Bone marrow aspirate smear. Brightfield, 40× oil-immersion objective. Field centered on one cell: 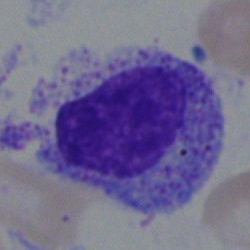Specimen: bone marrow smear.
Cell type: myelocyte.
Lineage: myeloid.